250 by 250 pixels. Bone marrow aspirate smear.
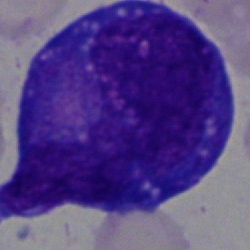{"cell_type": "blast cell"}